Bone marrow aspirate smear · 250 by 250 pixels
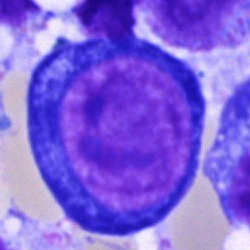

Morphology — proerythroblast.